Bone marrow smear: 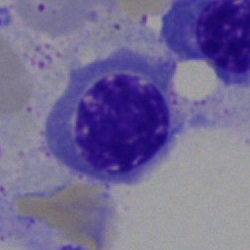 Nucleated red blood cell.